Bone marrow smear — 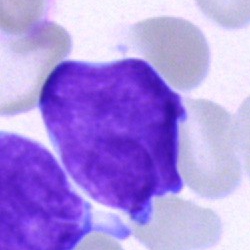

Impression → blast.